Bone marrow smear · brightfield, 40× oil-immersion objective: 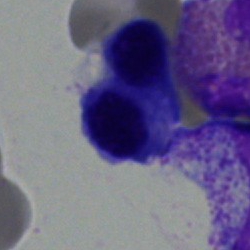 Q: What is shown here?
A: An erythroblast.